Bone marrow aspirate smear. Brightfield, 40× oil-immersion objective — 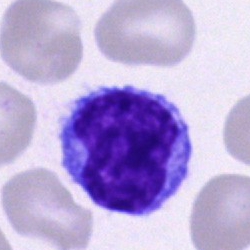Classification = lymphocyte.